Peripheral blood film.
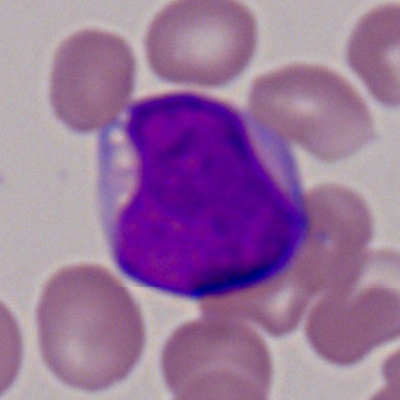Specimen: peripheral blood film.
Cell type: myeloid blast.
Lineage: myeloid.